Bone marrow aspirate smear
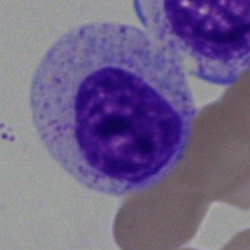
Specimen: bone marrow smear.
Morphological class: myelocyte.
Lineage: myeloid.